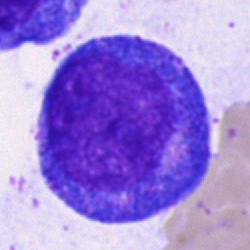
The classification is progranulocyte.